Bone marrow aspirate smear — 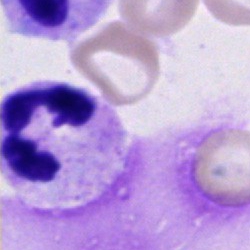The cell type is polymorphonuclear neutrophil.